Field centered on one cell; bone marrow smear; brightfield, 40× oil-immersion objective: 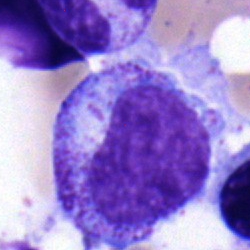

This is a myelocyte.